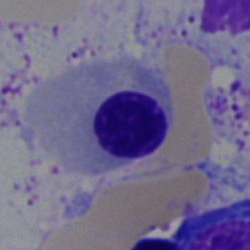 Showing a nucleated red cell.